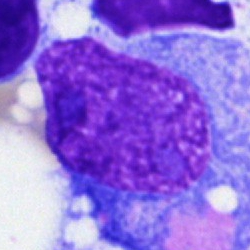

The cell type is artefact.